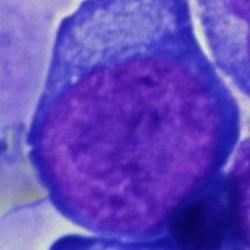
Impression → proerythroblast.